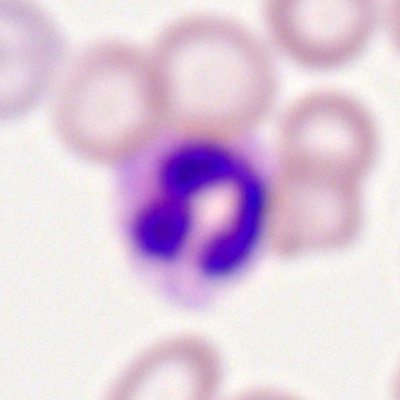

Peripheral blood film, cell at the center — neutrophil (segmented).